Bone marrow smear; MGG-stained: 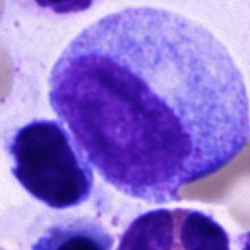

Showing a promyelocyte.